Bone marrow smear. Brightfield microscopy, 40× oil immersion:
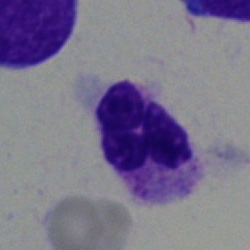
Morphology — segmented neutrophil.